Brightfield, 40× oil-immersion objective · MGG-stained · bone marrow aspirate smear:
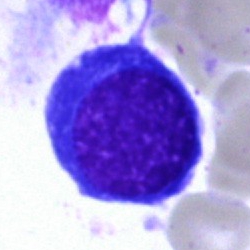
Morphology consistent with a nucleated red blood cell.